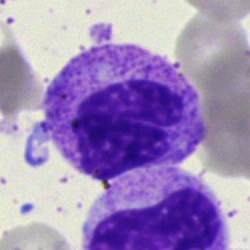Impression → band-form neutrophil.